Bone marrow smear: 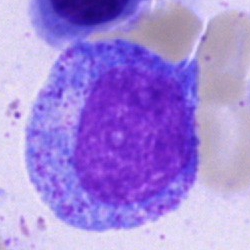
This is a progranulocyte.